Bone marrow smear — 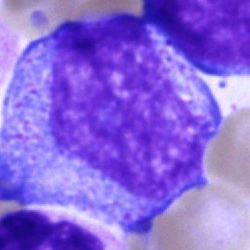 Morphology consistent with a progranulocyte.